Bone marrow smear; brightfield microscopy, 40× oil immersion; image size 250×250:
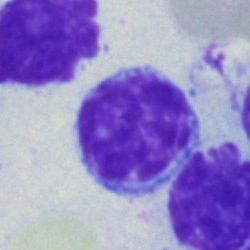

Cell type = lymphocyte.